Bone marrow aspirate smear
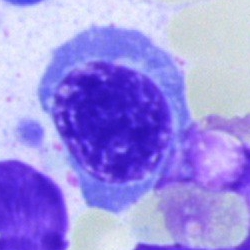

Q: Identify the cell.
A: It is an erythroblast.